Bone marrow aspirate smear.
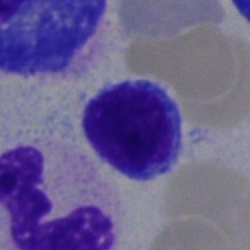Cell type — lymphocyte.